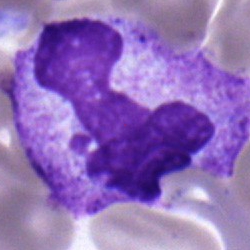
Q: What type of cell is this?
A: This is a band neutrophil.